Bone marrow smear · single-cell crop · brightfield microscopy, 40× oil immersion.
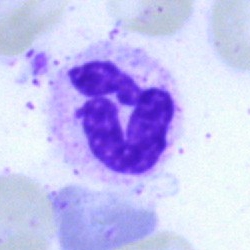A polymorphonuclear neutrophil.